Bone marrow aspirate smear; cropped around one cell
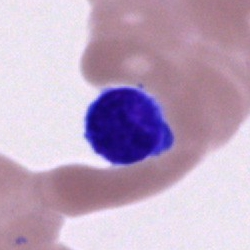

Q: What type of cell is this?
A: An unidentifiable cell.